40× objective, oil immersion. Bone marrow aspirate smear. Image size 250×250
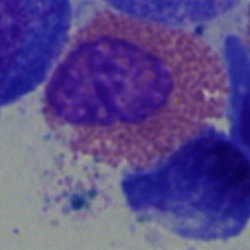
An eosinophil.